Brightfield, 40× oil-immersion objective; bone marrow smear
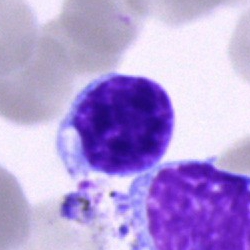Specimen: bone marrow smear.
Cell: lymphocyte.